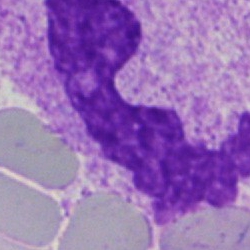Morphology → band neutrophil.